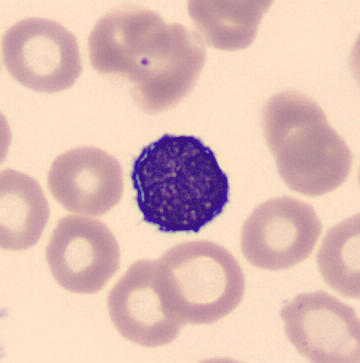

This is a lymphocyte.
Acquisition: 360×363 · peripheral blood film.